250×250 · bone marrow smear: 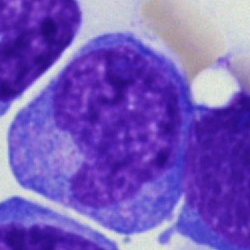

Q: What is shown here?
A: It is a monocyte.